Bone marrow aspirate smear · cropped around one cell.
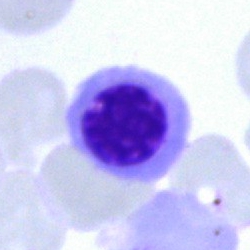
Morphology consistent with a nucleated red blood cell.